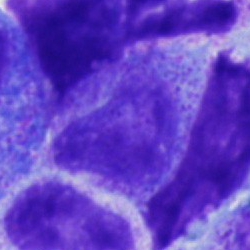

Morphology — progranulocyte.